Bone marrow smear.
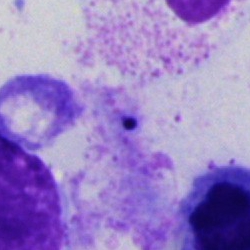 Cell — artifact.